Bone marrow smear: 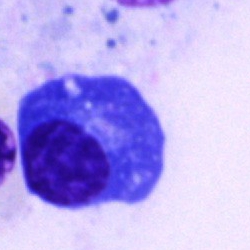Q: What cell is this?
A: Plasmacyte.